Peripheral blood film
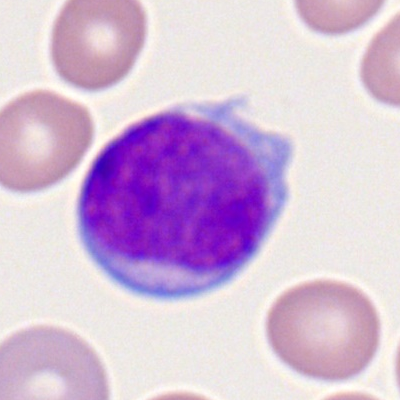The cell type is myeloblast.